Bone marrow smear — 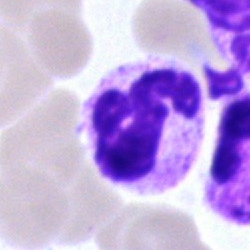
Q: What is shown here?
A: This is a polymorphonuclear neutrophil.